Brightfield microscopy, 40× oil immersion. Bone marrow smear — 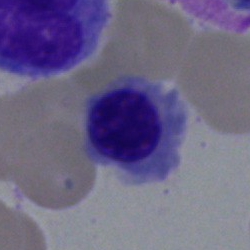
Nucleated red cell.